Pappenheim-stained; bone marrow smear; single-cell crop.
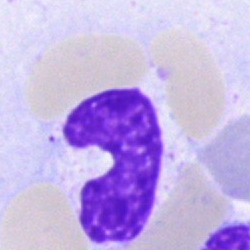

An artifact.